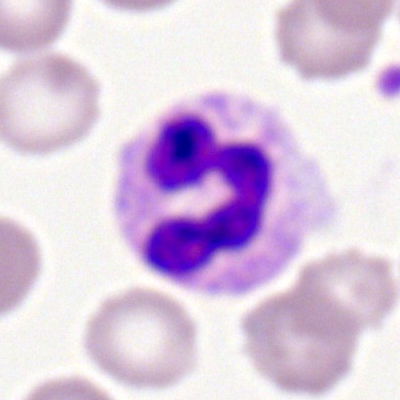

Q: What type of cell is this?
A: Neutrophil (segmented).